Bone marrow aspirate smear.
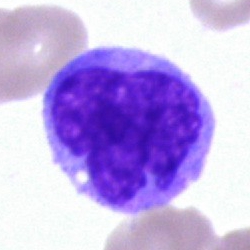 Showing a monocyte.